Bone marrow smear:
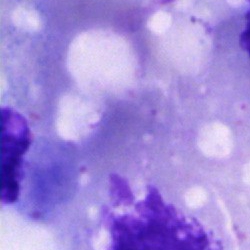

An artifact.